400 by 400 pixels; 100× oil immersion, 14.14 px/µm; peripheral blood film.
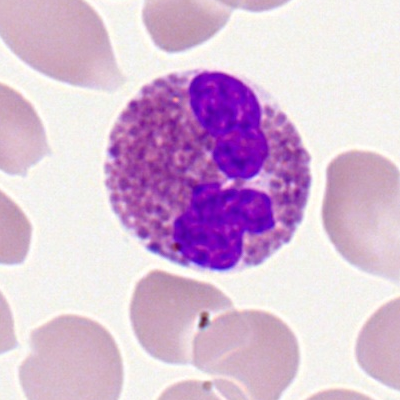
Q: Identify the cell.
A: Eosinophilic granulocyte.